Bone marrow smear · cell of interest centered in the field:
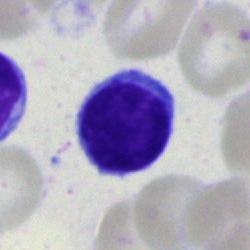

Classification: lymphocyte.